Bone marrow smear:
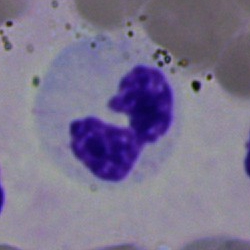Q: Identify the cell.
A: Segmented neutrophil.